250 by 250 pixels · bone marrow aspirate smear · 40× oil immersion — 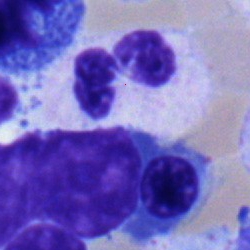Q: Which cell type is shown here?
A: This is a polymorphonuclear neutrophil.